Bone marrow aspirate smear. Brightfield, 40× oil-immersion objective
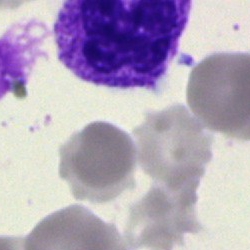The cell shown is a segmented neutrophil.